Image size 250×250 · Pappenheim-stained · bone marrow aspirate smear
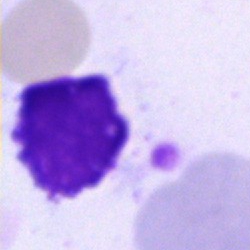
Q: What is shown here?
A: It is an artefact.